Cropped around one cell · bone marrow smear: 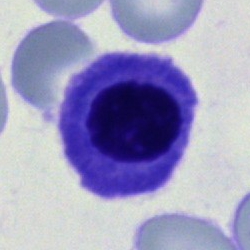Impression → nucleated red cell.